Bone marrow smear
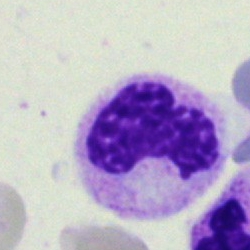

The cell shown is a polymorphonuclear neutrophil.